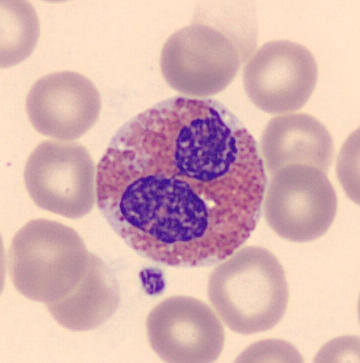360×363. Peripheral blood smear. Field centered on one cell. Eosinophilic granulocyte.